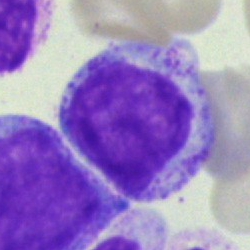
A myelocyte.